Bone marrow aspirate smear; single-cell crop; brightfield, 40× oil-immersion objective:
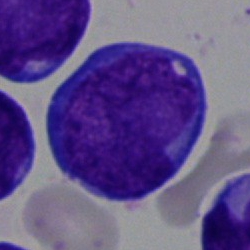Blast cell.